Image size 250×250 · bone marrow aspirate smear.
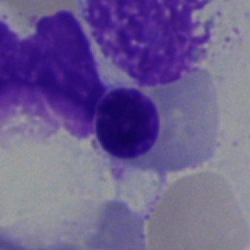 This is a nucleated red cell.